Bone marrow aspirate smear. Cropped around one cell. MGG-stained: 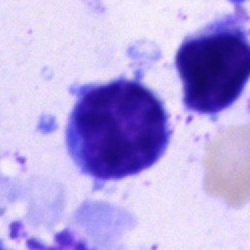
Morphology consistent with a lymphocyte.